MGG-stained. Bone marrow smear. 250×250:
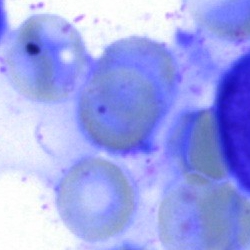

Morphology consistent with an artefact.